Bone marrow smear
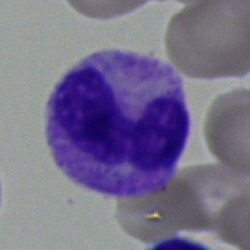

Specimen: bone marrow smear.
Cell: band-form neutrophil.
Lineage: myeloid.